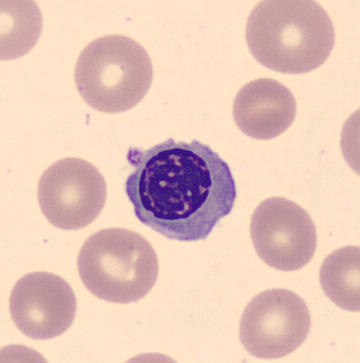The cell is normoblast.

Acquisition: Peripheral blood film.